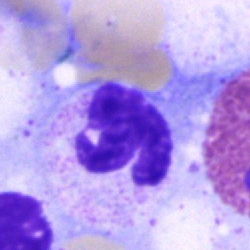 This is a polymorphonuclear neutrophil.